Bone marrow smear:
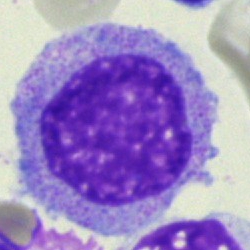Morphology consistent with a myelocyte.